Bone marrow smear:
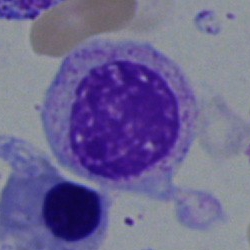
Classification = myelocyte.